Bone marrow smear; May-Grünwald-Giemsa stain.
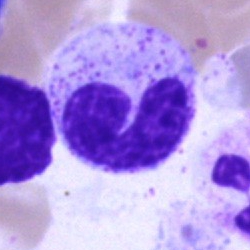Stab cell.